100× objective, oil immersion; 400 by 400 pixels; peripheral blood smear
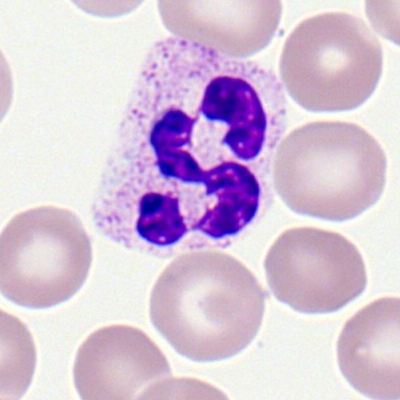
Q: What is shown here?
A: Polymorphonuclear neutrophil.